Bone marrow aspirate smear.
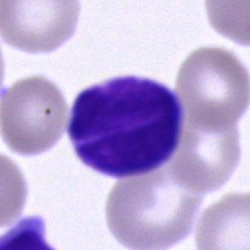
Cell at the center identified as a lymphocyte.